Bone marrow aspirate smear.
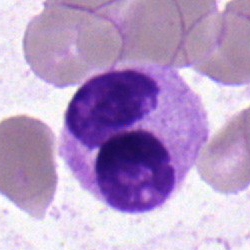

Morphological class = neutrophil (segmented).